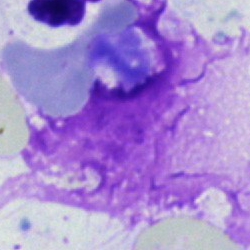
Cell type = artefact.